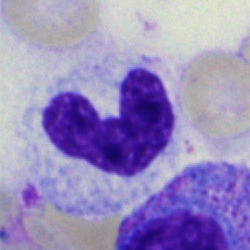 Bone marrow aspirate smear, cell at the center — stab cell.